40× objective, oil immersion. May-Grünwald-Giemsa stain. Bone marrow smear: 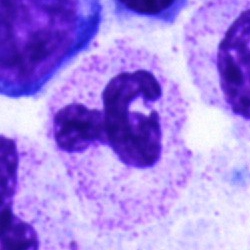
Morphology consistent with a segmented neutrophil.